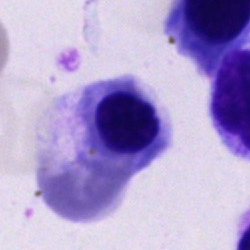

A nucleated red cell on a bone marrow smear.